Cell of interest centered in the field · bone marrow aspirate smear.
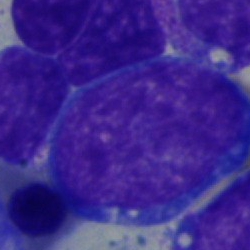Specimen: bone marrow smear.
Cell: blast.